Bone marrow smear:
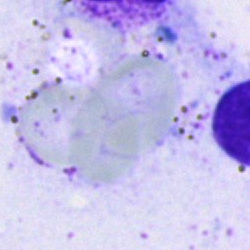An artefact.